Brightfield, 40× oil-immersion objective; bone marrow smear:
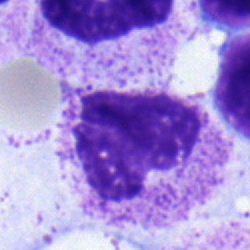 Q: What is the morphological classification of this cell?
A: Metamyelocyte.